Bone marrow smear: 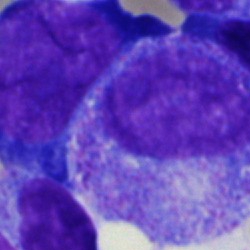This is a progranulocyte.